40× oil immersion · bone marrow aspirate smear · single-cell crop.
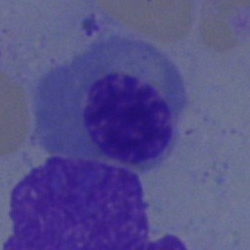 Impression — nucleated red blood cell.